Pappenheim-stained; image size 250×250; bone marrow aspirate smear:
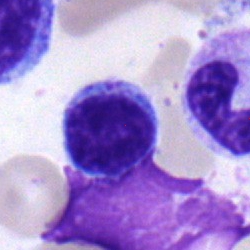
{"cell_type": "lymphocyte"}